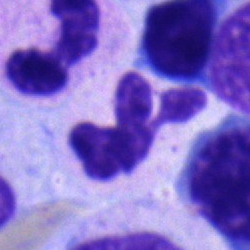
Specimen: bone marrow aspirate smear.
Morphological class: polymorphonuclear neutrophil.
Lineage: myeloid.